Bone marrow smear; May-Grünwald-Giemsa/Pappenheim stain: 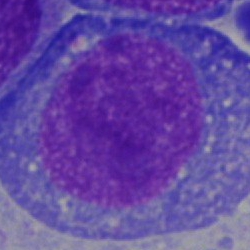 Specimen: bone marrow smear.
Morphological class: blast cell.